Bone marrow aspirate smear.
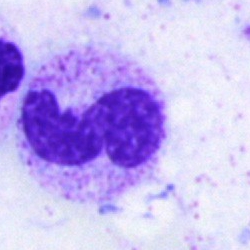

Q: What cell is this?
A: Neutrophil (band).